250×250. May-Grünwald-Giemsa stain. Bone marrow aspirate smear.
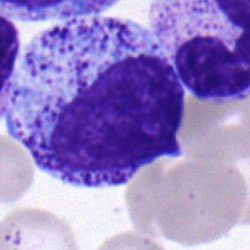 Q: What is the morphological classification of this cell?
A: This is a myelocyte.